May-Grünwald-Giemsa/Pappenheim stain · 250×250 px · bone marrow smear — 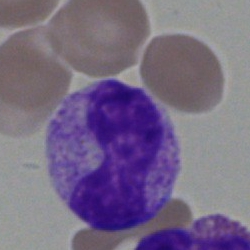
Cell at the center identified as a band-form neutrophil.